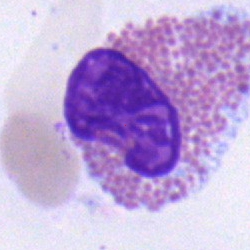 Specimen: bone marrow aspirate smear.
Morphological class: eosinophilic granulocyte.
Lineage: myeloid.